Bone marrow aspirate smear
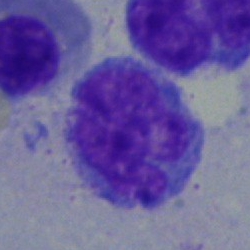Showing a monocyte.